Bone marrow aspirate smear. 40× objective, oil immersion — 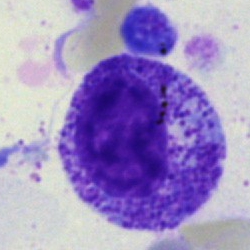{"cell_type": "myelocyte", "lineage": "myeloid"}